40× objective, oil immersion; bone marrow smear:
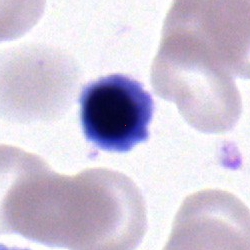Morphology consistent with a normoblast.